Bone marrow smear.
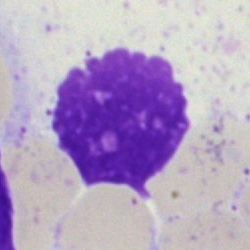
Q: What is shown here?
A: An artefact.